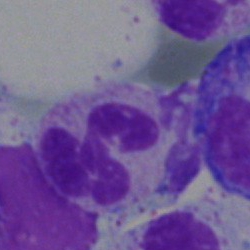

Bone marrow smear showing a neutrophil (segmented).